Bone marrow smear.
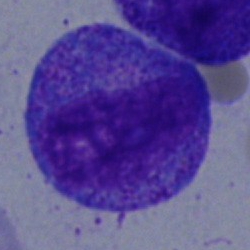
{"cell_type": "promyelocyte"}